Bone marrow aspirate smear:
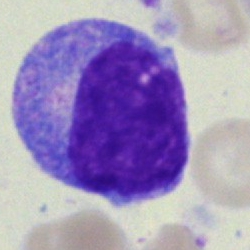
Q: What cell is this?
A: Promyelocyte.